Bone marrow smear. 250×250 px. Brightfield microscopy, 40× oil immersion.
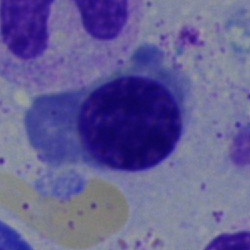This is an erythroblast.